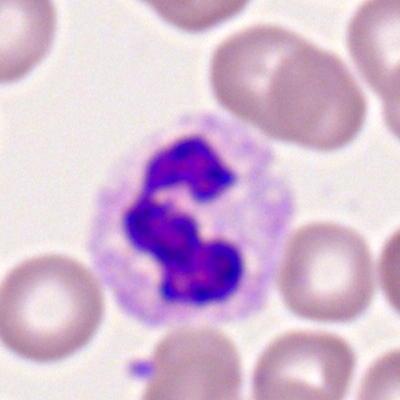

The cell shown is a neutrophil (segmented).